250×250 · bone marrow aspirate smear — 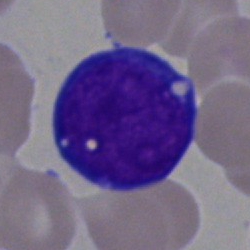
The classification is blast cell.